Bone marrow smear:
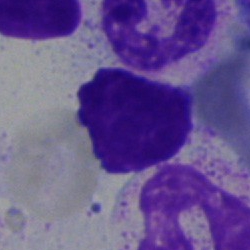 Q: What is shown here?
A: It is an artefact.